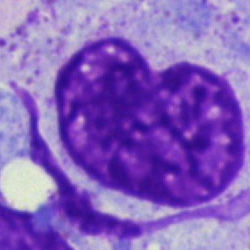Impression — artefact.